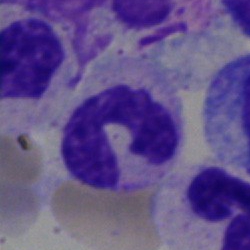
Specimen: bone marrow aspirate smear.
Classification: polymorphonuclear neutrophil.
Lineage: myeloid.